Bone marrow aspirate smear · field centered on one cell · image size 250×250.
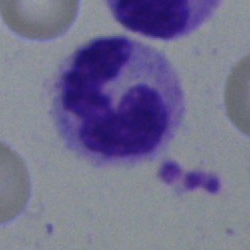Cell at the center identified as a segmented neutrophil.